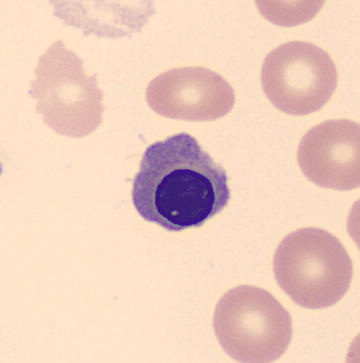

Classification = normoblast.

Acquisition: Peripheral blood smear.